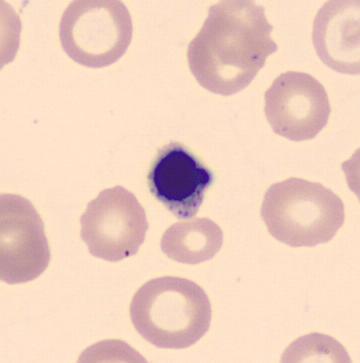
Nucleated red blood cell.

Preparation: Peripheral blood smear. CellaVision DM96.